Brightfield microscopy, 40× oil immersion; cropped around one cell; bone marrow aspirate smear.
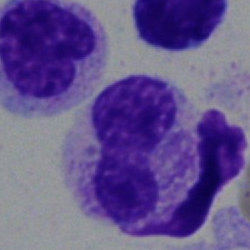

Q: What cell is this?
A: A neutrophil (band).